Bone marrow smear — 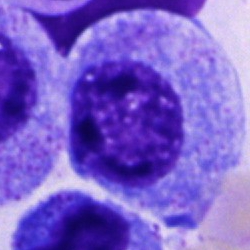Classification: progranulocyte.